Image size 250×250. Bone marrow smear:
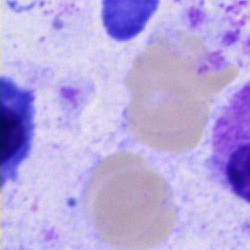 Morphological class — artefact.